Single-cell crop; bone marrow aspirate smear: 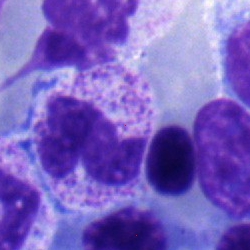
The classification is stab cell.